Bone marrow aspirate smear. Pappenheim-stained: 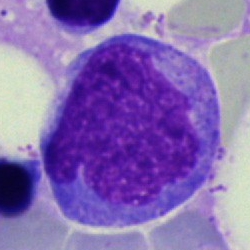
Showing a monocyte.